Bone marrow smear. 40× oil immersion.
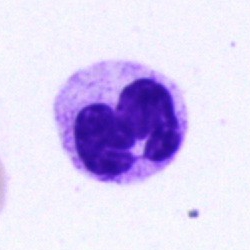A polymorphonuclear neutrophil.